Peripheral blood film. Romanowsky-stained. 100× oil immersion: 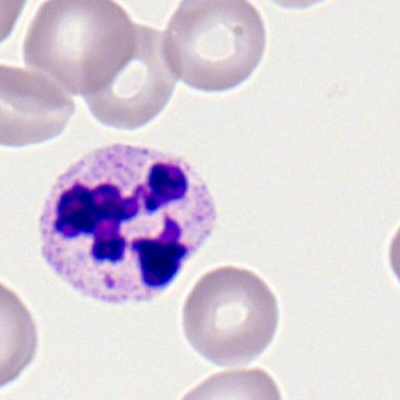

Cell type = polymorphonuclear neutrophil.